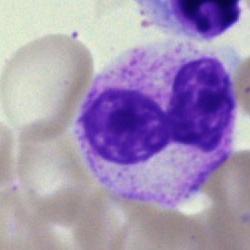
The classification is segmented neutrophil.